Bone marrow smear. 40× oil immersion. MGG-stained:
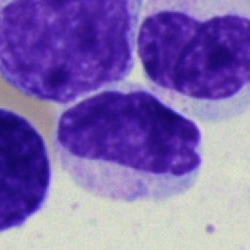
Metamyelocyte.